MGG-stained. 250 by 250 pixels. Bone marrow smear.
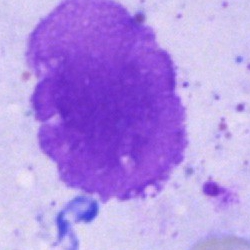 This is an artifact.